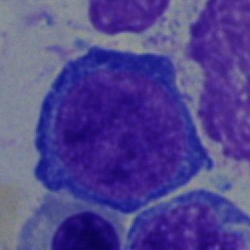
Cell type — pronormoblast.